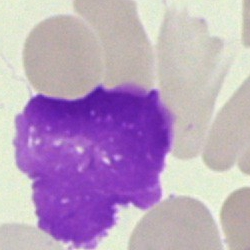

Bone marrow aspirate smear, cell at the center — artefact.